250 by 250 pixels. Bone marrow smear: 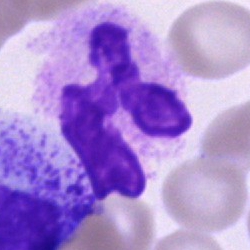 Morphological class: neutrophil (segmented).